Image size 250×250; May-Grünwald-Giemsa stain; bone marrow smear.
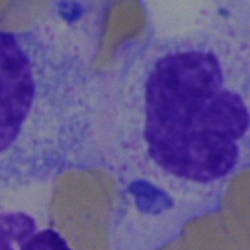 Specimen: bone marrow smear.
Cell: artifact.